Bone marrow aspirate smear · May-Grünwald-Giemsa/Pappenheim stain: 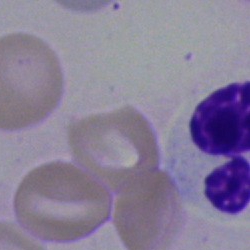Morphology consistent with a segmented neutrophil.